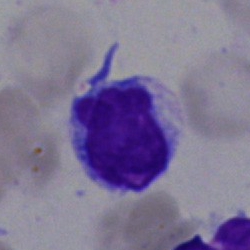
Single-cell crop from a bone marrow smear: lymphocyte.